Bone marrow smear: 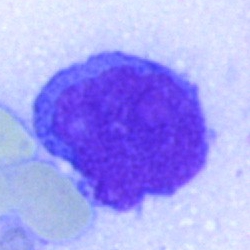 Cell type = blast.